May-Grünwald-Giemsa/Pappenheim stain · bone marrow aspirate smear — 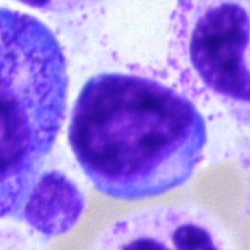A normoblast.